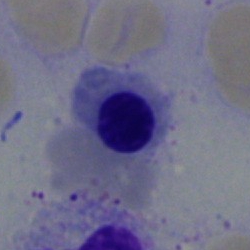

The cell is nucleated red blood cell.